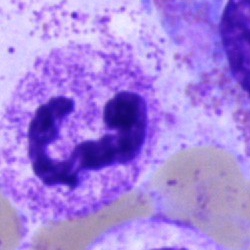

Q: What cell is this?
A: Neutrophil (segmented).